Bone marrow aspirate smear:
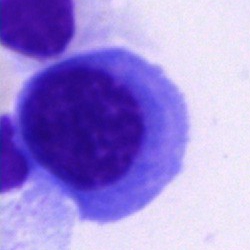Specimen: bone marrow smear.
Morphological class: normoblast.
Lineage: erythroid.